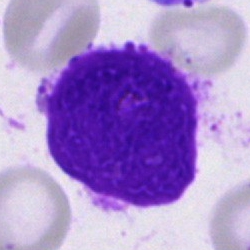
Morphology — artefact.